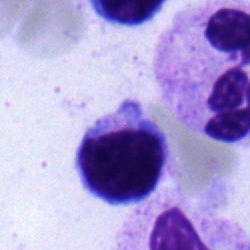

A lymphocyte on a bone marrow smear.